Bone marrow smear: 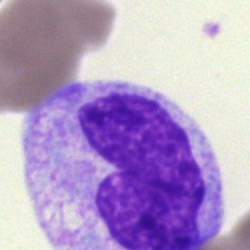 Cell at the center identified as a metamyelocyte.